Bone marrow smear; cropped around one cell:
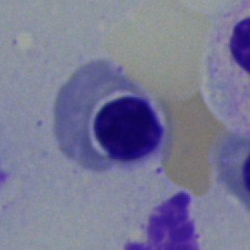Cell at the center identified as an erythroblast.